40× oil immersion · MGG-stained · bone marrow smear — 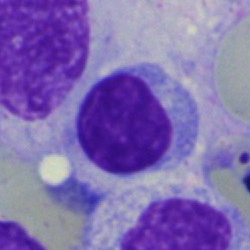 Specimen: bone marrow smear.
Morphological class: lymphocyte.
Lineage: lymphoid.